Bone marrow aspirate smear · 250×250 px — 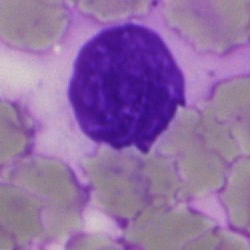
Showing an artifact.